Bone marrow aspirate smear.
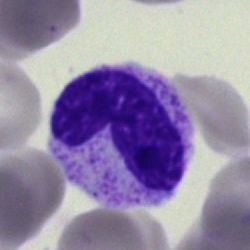 The classification is stab cell.